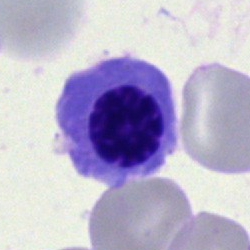 Specimen: bone marrow aspirate smear.
Cell: erythroblast.